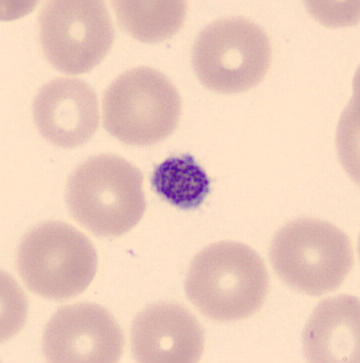Image size 360×363 · peripheral blood smear.
Morphology — platelet (thrombocyte).